Bone marrow smear.
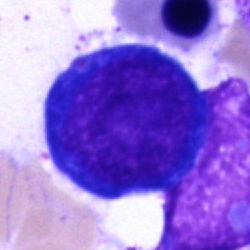Q: What type of cell is this?
A: A proerythroblast.